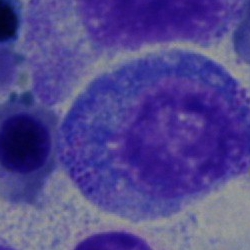

Progranulocyte.